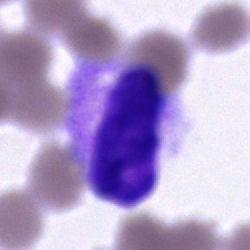The cell type is artefact.